Bone marrow smear.
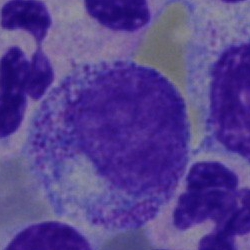
Morphological class — myelocyte.